Bone marrow smear: 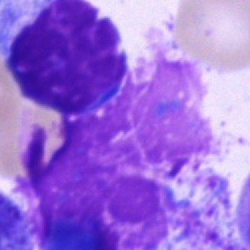

{"cell_type": "artefact"}